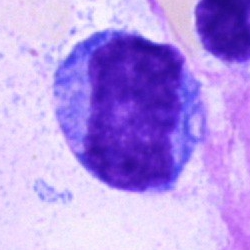

Morphology consistent with a blast.